Bone marrow smear:
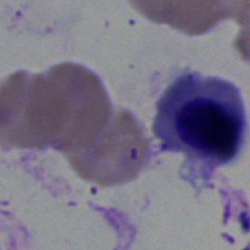 Q: What cell is this?
A: This is a nucleated red cell.